Brightfield, 40× oil-immersion objective · bone marrow smear.
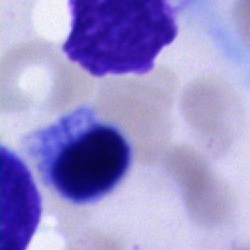Showing an unidentifiable cell.